Bone marrow smear: 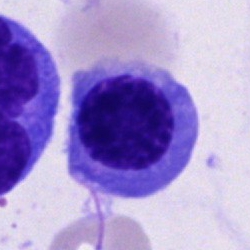
This is a normoblast.